Bone marrow smear:
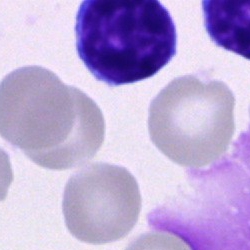Morphology → lymphocyte.